Bone marrow aspirate smear — 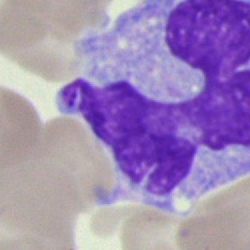
Morphology consistent with a monocyte.